Peripheral blood smear · Romanowsky-stained
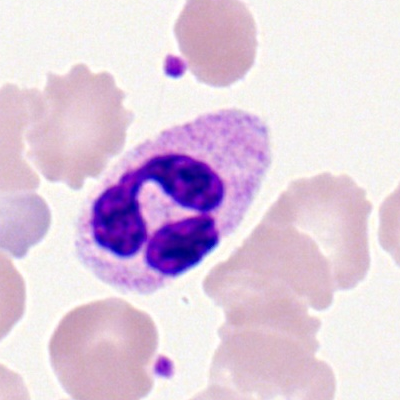
Cell type = segmented neutrophil.